100× oil immersion · peripheral blood film · image size 400×400:
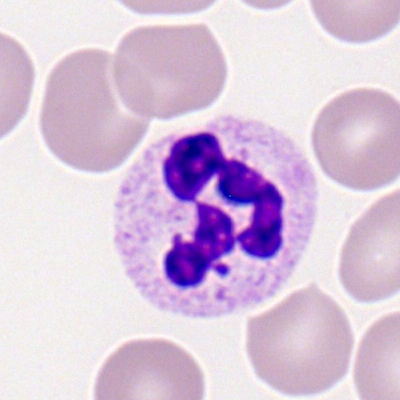Specimen: peripheral blood smear.
Cell type: polymorphonuclear neutrophil.
Lineage: myeloid.